Bone marrow smear:
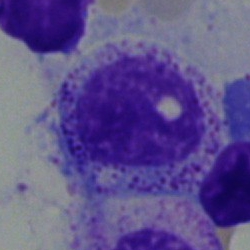 {"cell_type": "myelocyte", "lineage": "myeloid"}